Brightfield, 40× oil-immersion objective; MGG-stained; bone marrow aspirate smear — 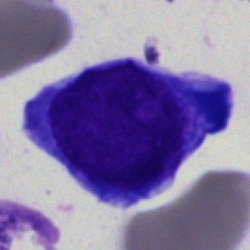 Showing a lymphocyte.